Peripheral blood smear · image size 400×400
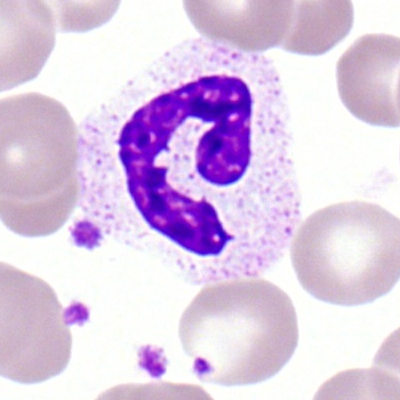
Impression — neutrophil (band).